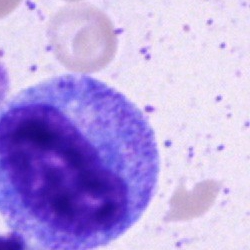
Cell — progranulocyte.